Bone marrow aspirate smear — 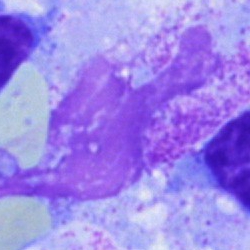

Cell at the center identified as an artifact.